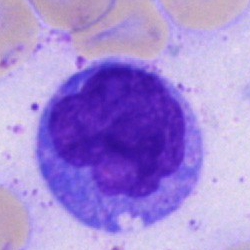 A monocyte on a bone marrow smear.